Cropped around one cell; bone marrow smear: 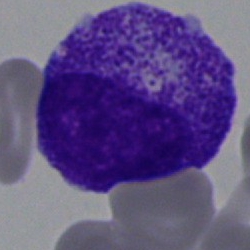

Specimen: bone marrow smear.
Morphological class: myelocyte.